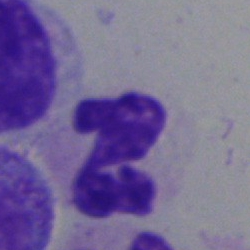Morphology — segmented neutrophil.